Bone marrow smear. Pappenheim-stained.
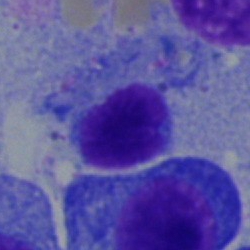
Morphological class = lymphocyte.